MGG-stained; brightfield, 40× oil-immersion objective; bone marrow smear — 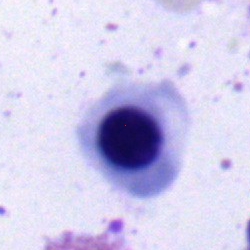 Specimen: bone marrow aspirate smear.
Morphological class: nucleated red cell.